Bone marrow smear:
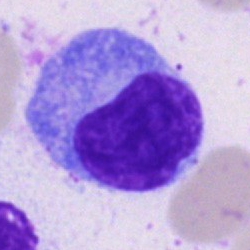The cell shown is a plasmacyte.